Peripheral blood film — 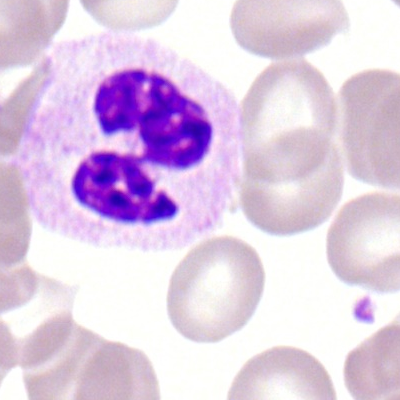 The morphological class is neutrophil (segmented).